Bone marrow aspirate smear.
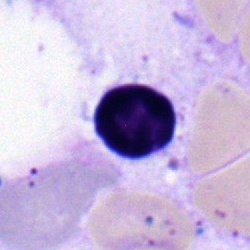 Q: Which cell type is shown here?
A: This is a lymphocyte.